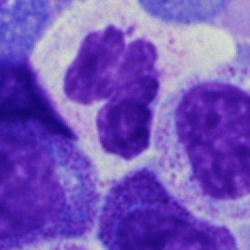

Cell at the center identified as a neutrophil (segmented).